Bone marrow smear: 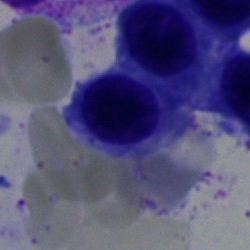Morphology consistent with a nucleated red cell.